Bone marrow aspirate smear
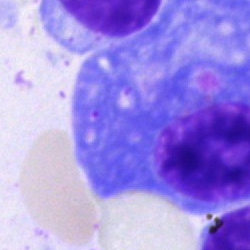 This is a plasma cell.